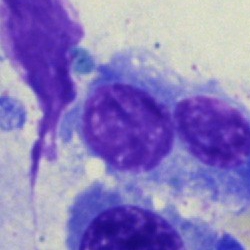

Morphology — artefact.